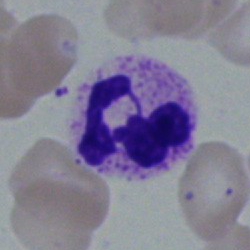

A polymorphonuclear neutrophil.